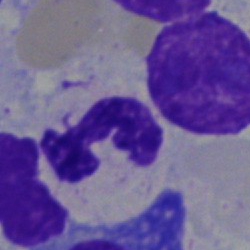
Morphology — segmented neutrophil.